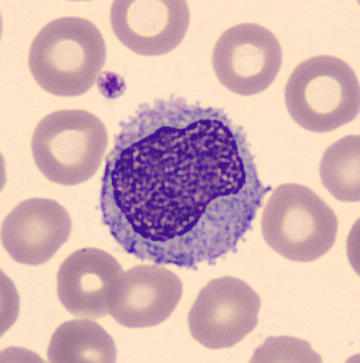 Single-cell crop · 360 by 363 pixels.
Specimen: peripheral blood smear.
Classification: monocyte.